Bone marrow smear — 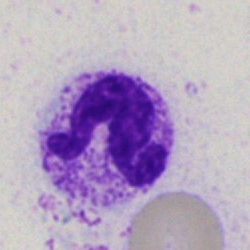Polymorphonuclear neutrophil.